Bone marrow smear; cropped around one cell — 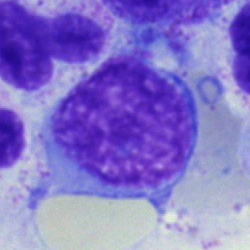This is an artifact.